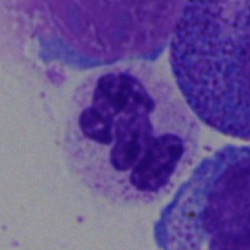
Polymorphonuclear neutrophil.